Bone marrow aspirate smear:
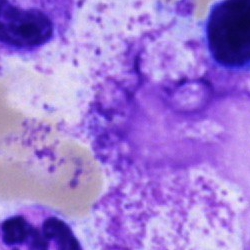 The cell type is artifact.